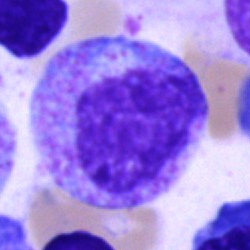
The classification is progranulocyte.